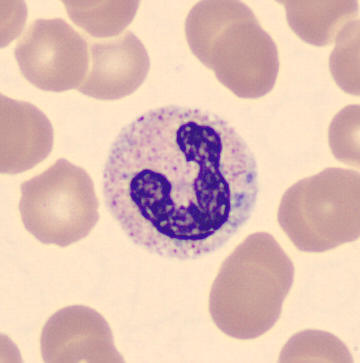 {"cell_type": "neutrophil (band)", "lineage": "myeloid"} Image: Imaged on a CellaVision DM96 analyser. Peripheral blood film.